Bone marrow smear. Single-cell crop. Brightfield, 40× oil-immersion objective: 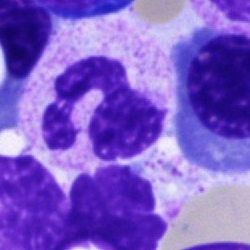 Morphology — segmented neutrophil.